Brightfield microscopy, 40× oil immersion; bone marrow smear:
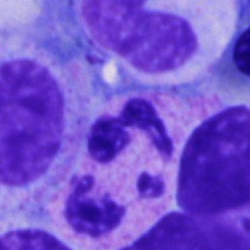

Showing a polymorphonuclear neutrophil.